Pappenheim-stained · bone marrow aspirate smear:
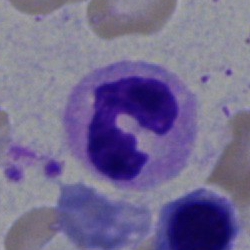 Cell — neutrophil (band).